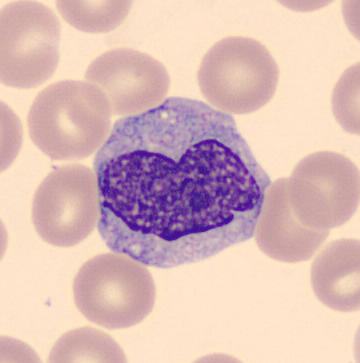Cell type = monocyte.

Single-cell crop; peripheral blood smear.